Bone marrow aspirate smear:
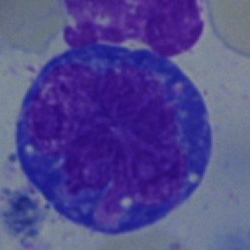

Showing a blast.